Bone marrow aspirate smear: 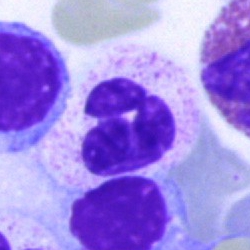

Q: What type of cell is this?
A: A segmented neutrophil.